Bone marrow smear
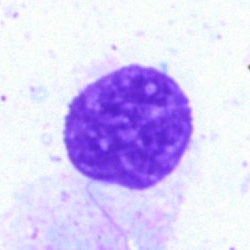 The morphological class is artifact.